Bone marrow aspirate smear:
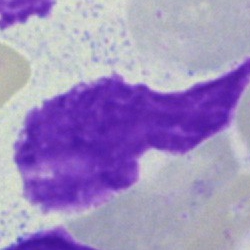
Morphology consistent with an artifact.